Peripheral blood smear.
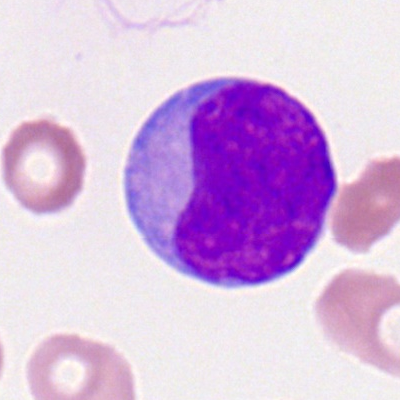

The cell shown is a myeloid blast.